Peripheral blood film — 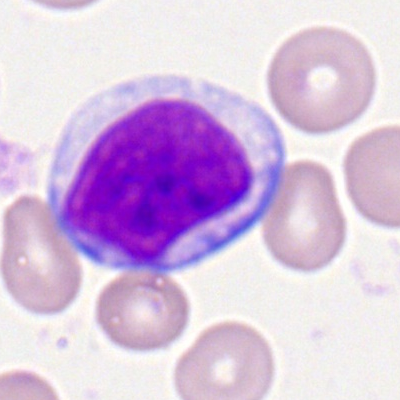

The cell shown is a myeloid blast.